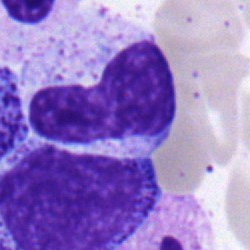

Cell = band-form neutrophil.